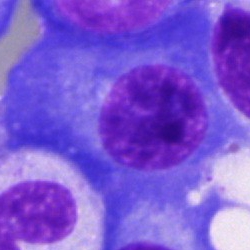

Bone marrow aspirate smear, cell at the center — plasmacyte.